Bone marrow aspirate smear — 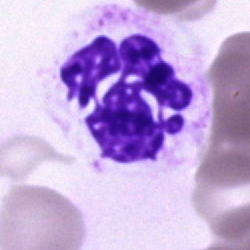The morphological class is neutrophil (segmented).